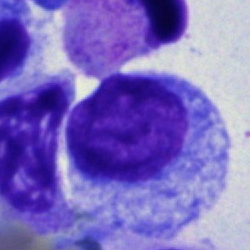 Q: Which cell type is shown here?
A: A promyelocyte.